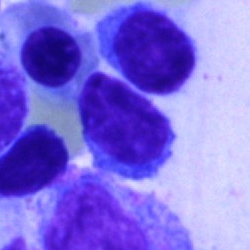

Specimen: bone marrow aspirate smear.
Classification: lymphocyte.
Lineage: lymphoid.